Bone marrow smear:
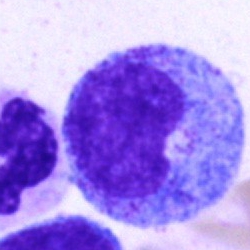Classification — progranulocyte.